Bone marrow aspirate smear — 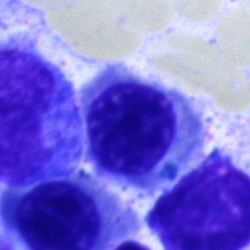
Showing a nucleated red cell.